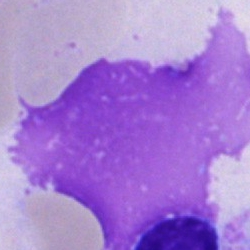Q: What is shown here?
A: This is an artifact.